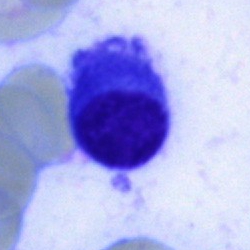
{"cell_type": "plasmacyte", "lineage": "lymphoid"}